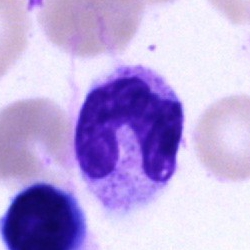The cell type is neutrophil (band).